Bone marrow smear
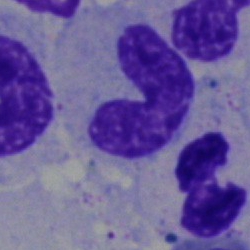Cell at the center identified as a band-form neutrophil.